Bone marrow smear. 250×250: 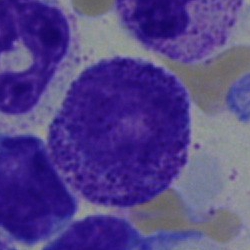 Impression — myelocyte.